Bone marrow aspirate smear.
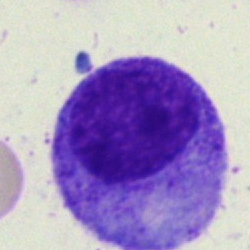
{"cell_type": "promyelocyte", "lineage": "myeloid"}